Bone marrow aspirate smear
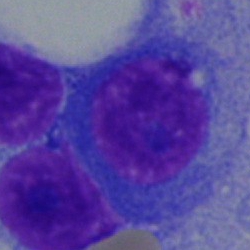A plasma cell.